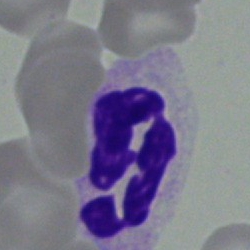Morphology consistent with a segmented neutrophil.